Bone marrow aspirate smear; 40× objective, oil immersion:
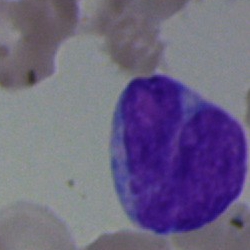
Cell: blast.